Peripheral blood smear: 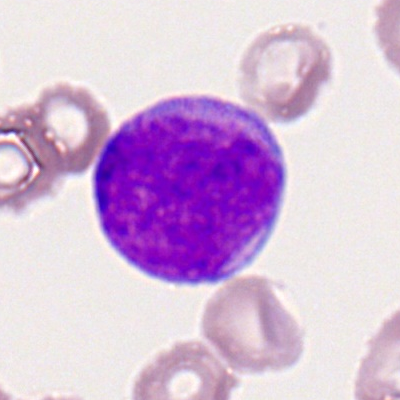
The cell is myeloid blast.